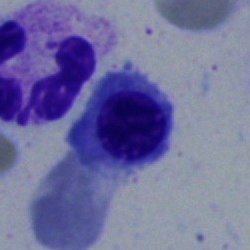 Cell — nucleated red blood cell.